Image size 250×250. Bone marrow aspirate smear: 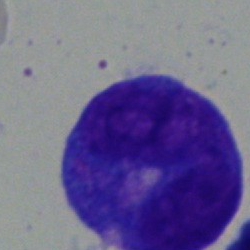 Promyelocyte.